MGG-stained · bone marrow smear — 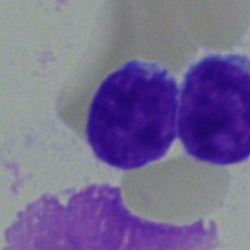

Q: What cell is this?
A: This is a blast.